Bone marrow aspirate smear — 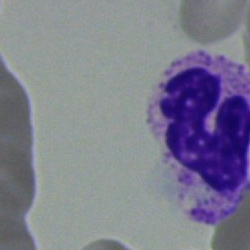
Classification — segmented neutrophil.